Bone marrow aspirate smear:
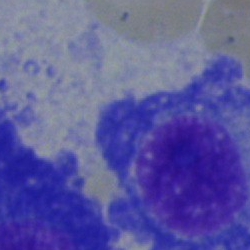

A plasma cell.